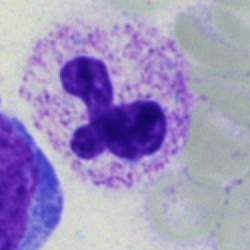
Bone marrow smear showing a neutrophil (segmented).